Image size 250×250 · brightfield, 40× oil-immersion objective · bone marrow aspirate smear
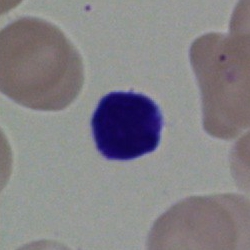

This is a hairy cell.